MGG-stained; bone marrow smear: 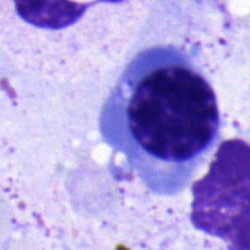

Morphological class = nucleated red cell.